Bone marrow smear:
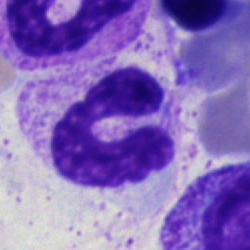

A segmented neutrophil.